Bone marrow smear — 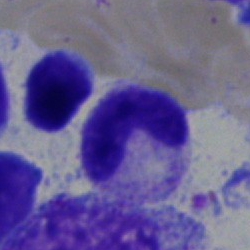 {"cell_type": "band-form neutrophil", "lineage": "myeloid"}